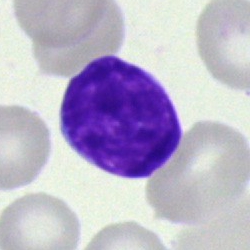
{"cell_type": "blast"}